Single-cell crop; bone marrow aspirate smear; May-Grünwald-Giemsa/Pappenheim stain
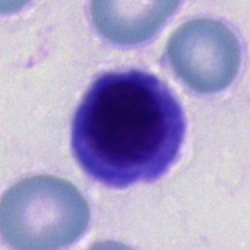 Cell — nucleated red cell.